Bone marrow aspirate smear. Field centered on one cell. May-Grünwald-Giemsa/Pappenheim stain: 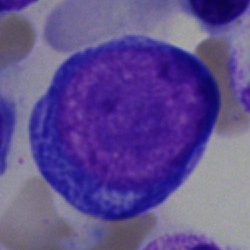

The morphological class is proerythroblast.